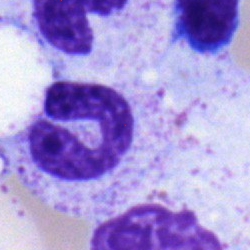Classification = segmented neutrophil.